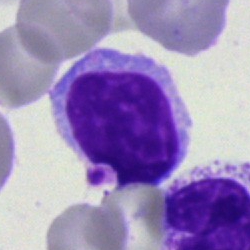 Morphological class = lymphocyte.